Bone marrow aspirate smear.
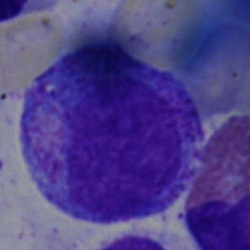

{"cell_type": "progranulocyte", "lineage": "myeloid"}